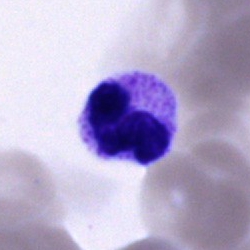
Showing a polymorphonuclear neutrophil.